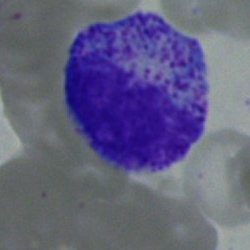

Q: Identify the cell.
A: A myelocyte.